Bone marrow aspirate smear; 250 by 250 pixels:
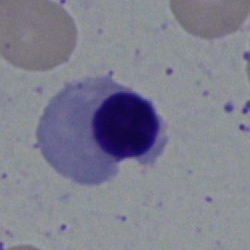

This is an erythroblast.